Bone marrow smear · image size 250×250 — 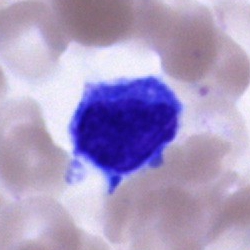
Q: What cell is this?
A: This is an unidentifiable cell.